Bone marrow smear — 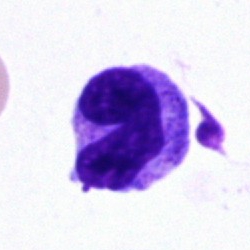

Morphological class: neutrophil (band).